Romanowsky stain · 400 by 400 pixels · peripheral blood smear:
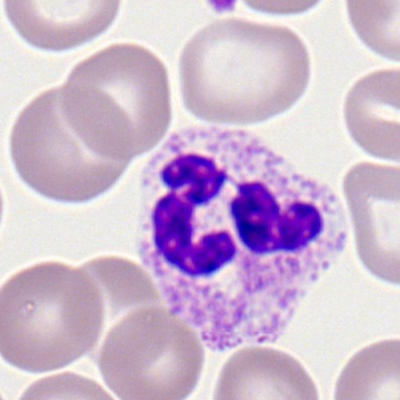

The classification is neutrophil (segmented).